Bone marrow aspirate smear · 250×250 px · cell of interest centered in the field: 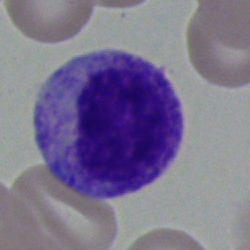Showing a myelocyte.